Bone marrow smear. 40× oil immersion.
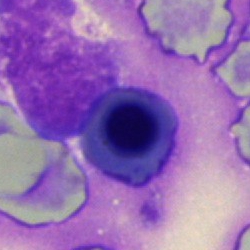Cell type — nucleated red cell.